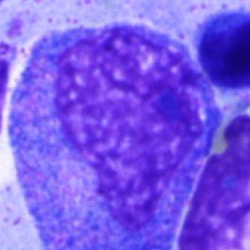
A promyelocyte on a bone marrow smear.